Bone marrow aspirate smear — 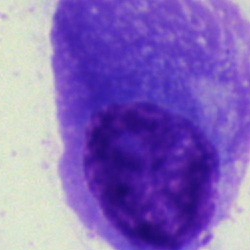
{"cell_type": "plasma cell", "lineage": "lymphoid"}